Bone marrow smear · field centered on one cell — 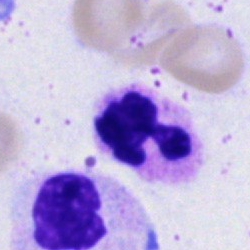
Cell at the center identified as a segmented neutrophil.